MGG-stained. Bone marrow smear. 40× oil immersion
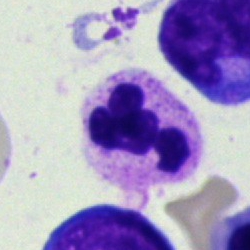
Q: What is the morphological classification of this cell?
A: A neutrophil (segmented).